Cropped around one cell · 250 by 250 pixels · bone marrow aspirate smear:
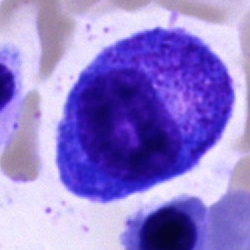
A progranulocyte.